Bone marrow smear; field centered on one cell:
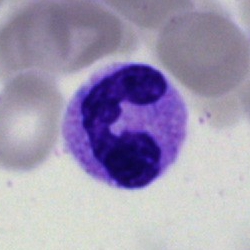

Impression — segmented neutrophil.